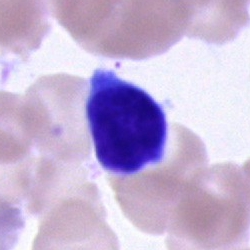

Morphology consistent with a lymphocyte.